Peripheral blood film · single-cell crop — 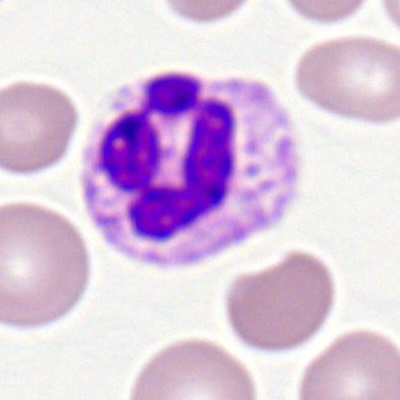
The cell is polymorphonuclear neutrophil.